Peripheral blood smear · 100× objective, oil immersion · Romanowsky-type stain.
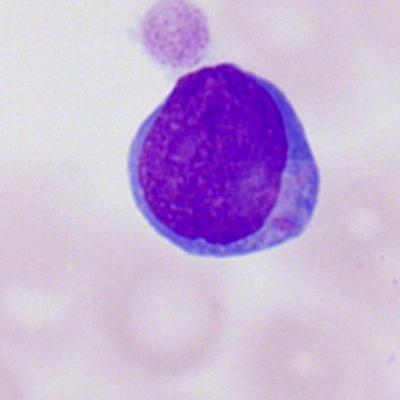
Showing a myeloblast.